Bone marrow smear. 250×250 px.
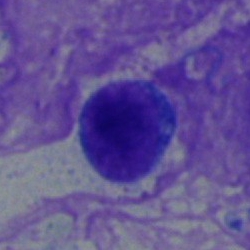Q: Which cell type is shown here?
A: It is a lymphocyte.